Cropped around one cell. Bone marrow smear. Image size 250×250: 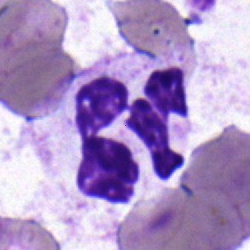 Q: Identify the cell.
A: A neutrophil (segmented).